Bone marrow smear: 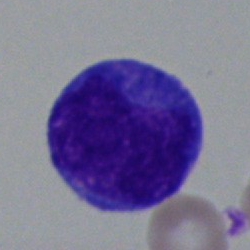 Q: Identify the cell.
A: Blast cell.